Bone marrow aspirate smear; field centered on one cell; MGG-stained:
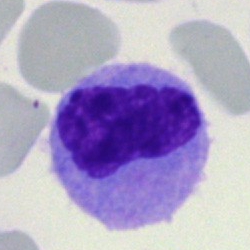

Morphological class = monocyte.